Bone marrow smear.
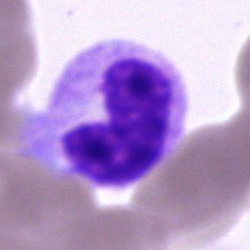
This is a band neutrophil.